Cropped around one cell. Bone marrow smear: 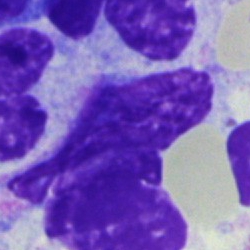
Specimen: bone marrow smear.
Cell type: artefact.